Bone marrow aspirate smear
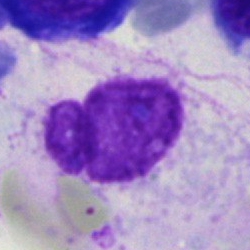Impression → artefact.